Peripheral blood smear.
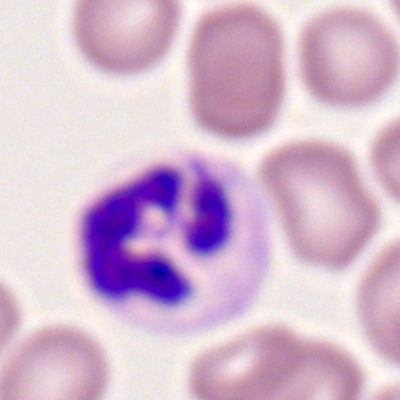Cell at the center identified as a polymorphonuclear neutrophil.